Bone marrow aspirate smear.
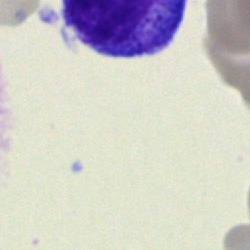Cell — unidentifiable cell.